Peripheral blood smear — 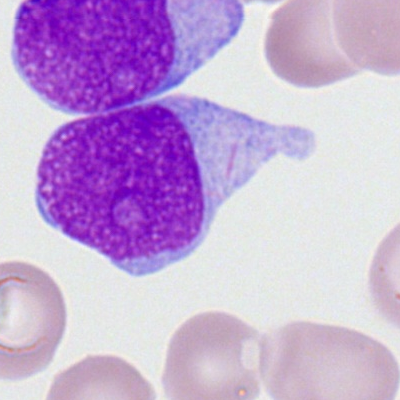 Showing a myeloblast.